Bone marrow aspirate smear · 250×250 · May-Grünwald-Giemsa stain.
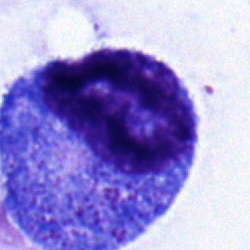
This is a promyelocyte.